Bone marrow aspirate smear:
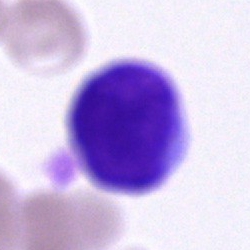

The cell type is unidentifiable cell.